Brightfield, 40× oil-immersion objective. Bone marrow aspirate smear. 250×250 px — 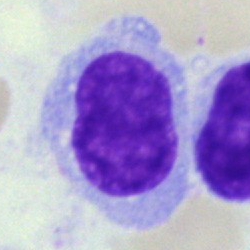Q: Identify the cell.
A: This is a hairy cell.